40× oil immersion; bone marrow smear; 250 by 250 pixels: 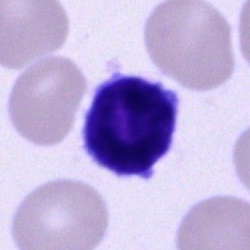
Classification: lymphocyte.